Bone marrow smear; 250×250 px.
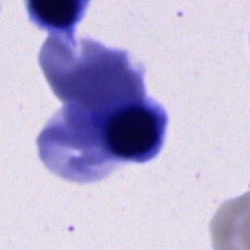The cell shown is a normoblast.